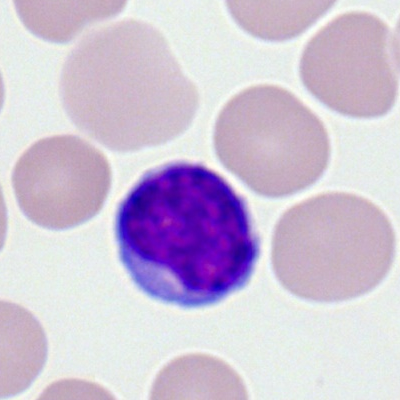 {"cell_type": "lymphocyte", "lineage": "lymphoid"}